Bone marrow smear.
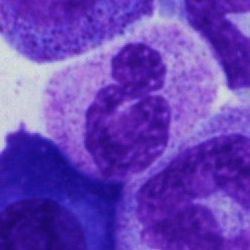
Morphology → polymorphonuclear neutrophil.